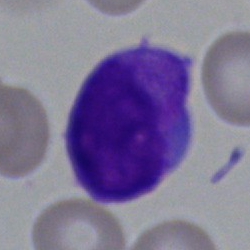
Classification: blast cell.